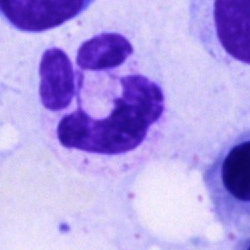
Cell type = polymorphonuclear neutrophil.